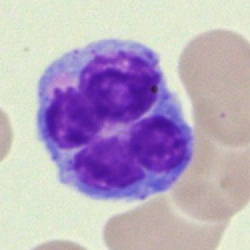

Cell type: monocyte.